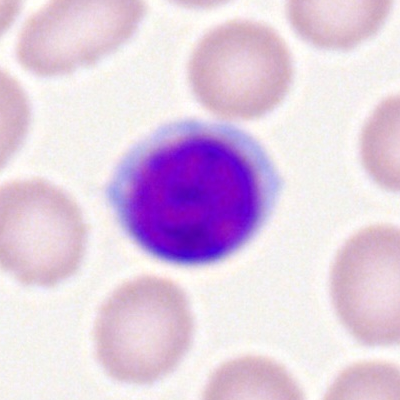
Peripheral blood film, cell at the center — lymphocyte.